Bone marrow smear; MGG-stained; 250×250
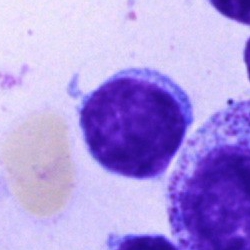
Showing a lymphocyte.